Peripheral blood film. Cropped around one cell. 400×400
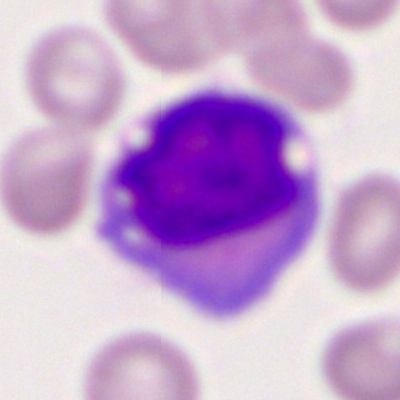

The cell shown is a myeloid blast.